Bone marrow smear — 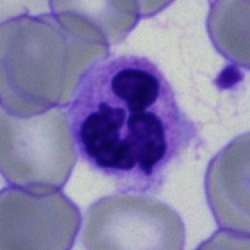

Neutrophil (segmented).